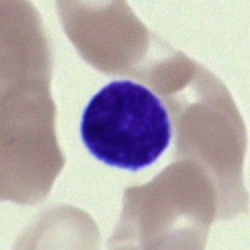

Morphology → lymphocyte.